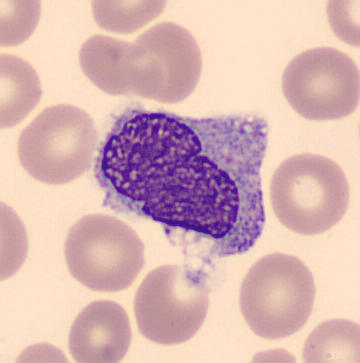
Monocyte.

Image: Peripheral blood film.